Bone marrow aspirate smear — 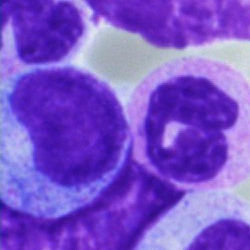

Specimen: bone marrow smear.
Cell: polymorphonuclear neutrophil.